Field centered on one cell; bone marrow aspirate smear: 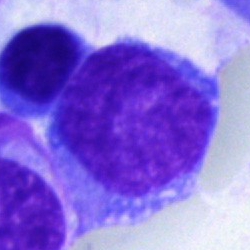

Specimen: bone marrow smear.
Cell: blast.